MGG-stained; cell of interest centered in the field; bone marrow smear — 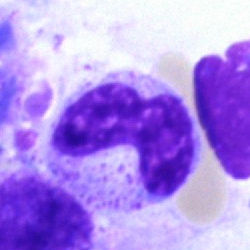 The cell type is band neutrophil.